Bone marrow aspirate smear.
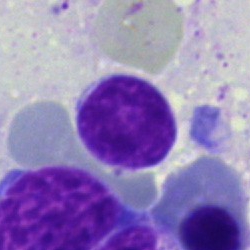 Q: What is the morphological classification of this cell?
A: This is a lymphocyte.